Bone marrow aspirate smear — 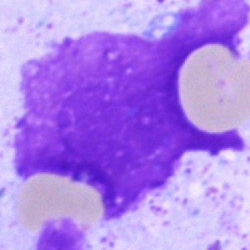

Morphological class — artifact.